Bone marrow smear — 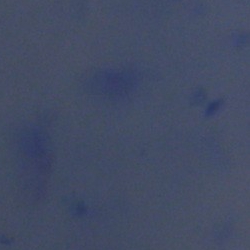Cell at the center identified as an artifact.